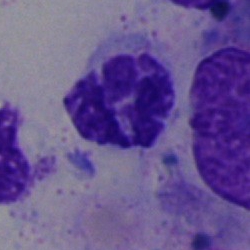
Specimen: bone marrow smear.
Cell type: neutrophil (segmented).
Lineage: myeloid.